250×250 · bone marrow smear:
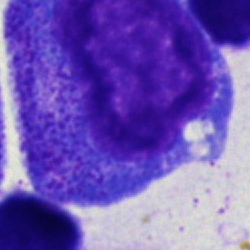
Q: Which cell type is shown here?
A: It is a promyelocyte.